Bone marrow smear — 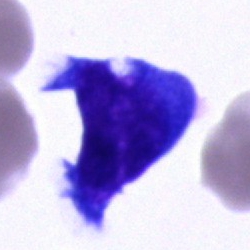

Specimen: bone marrow smear.
Morphological class: blast cell.